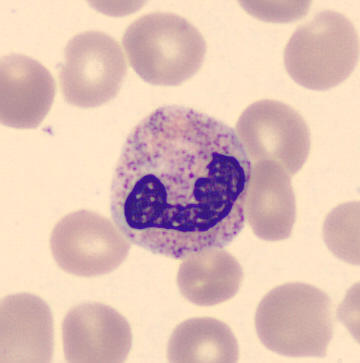

Q: What type of cell is this?
A: Segmented neutrophil.